Peripheral blood smear; cell of interest centered in the field
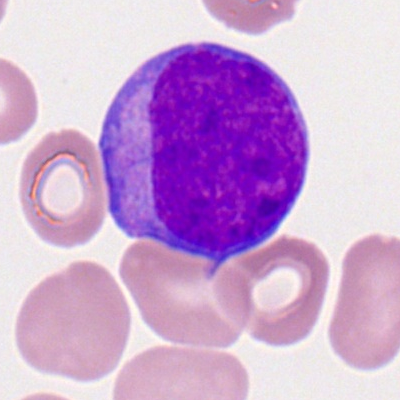
Q: What type of cell is this?
A: A myeloid blast.